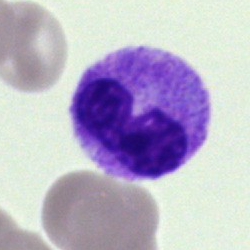Morphological class = polymorphonuclear neutrophil.